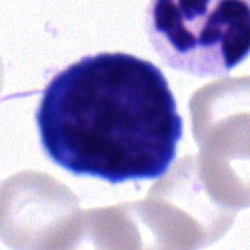Cell = normoblast.